Bone marrow smear — 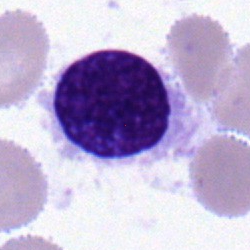 The classification is lymphocyte.